Brightfield microscopy, 40× oil immersion · bone marrow aspirate smear
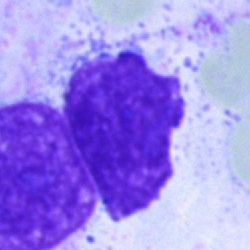
Cell: artefact.